Bone marrow smear.
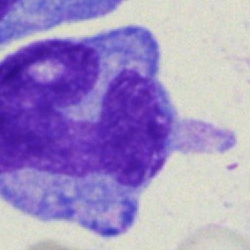
Morphology consistent with a monocyte.